Pappenheim-stained. Bone marrow aspirate smear.
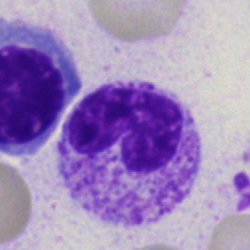 Cell: band neutrophil.